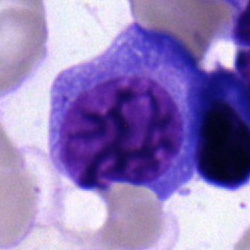Specimen: bone marrow aspirate smear.
Cell: plasma cell.
Lineage: lymphoid.